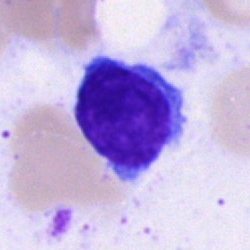

Q: Identify the cell.
A: Lymphocyte.